Field centered on one cell. Brightfield microscopy, 40× oil immersion. Bone marrow smear — 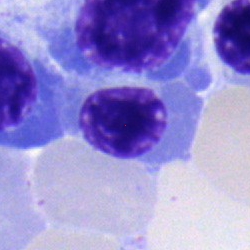Morphology consistent with a nucleated red cell.